250 by 250 pixels; single-cell crop; bone marrow aspirate smear.
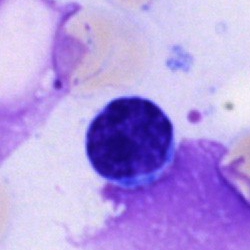Impression — lymphocyte.